Bone marrow aspirate smear; May-Grünwald-Giemsa stain; brightfield, 40× oil-immersion objective: 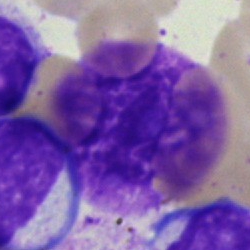 Cell type — artefact.